Peripheral blood film — 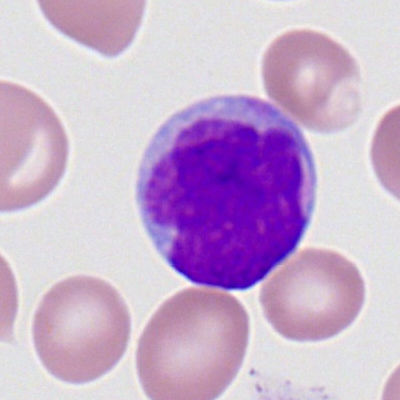This is a myeloid blast.